Cropped around one cell · bone marrow smear:
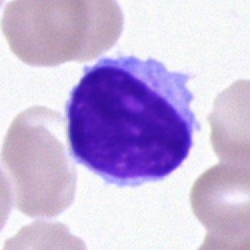 The morphological class is lymphocyte.